400×400 px. Romanowsky-stained. Peripheral blood smear
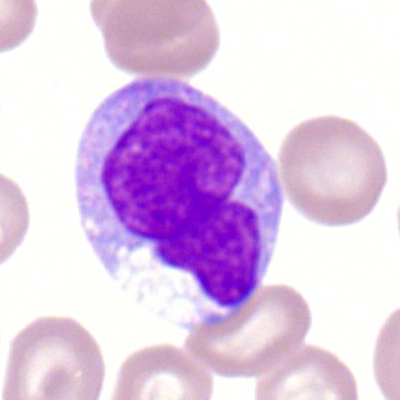
{"cell_type": "monocyte"}